Brightfield microscopy, 40× oil immersion; bone marrow aspirate smear:
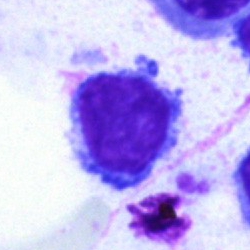Classification — lymphocyte.